Field centered on one cell · bone marrow smear · 40× objective, oil immersion.
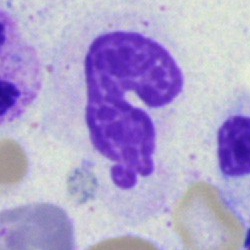Cell = artifact.